Peripheral blood film:
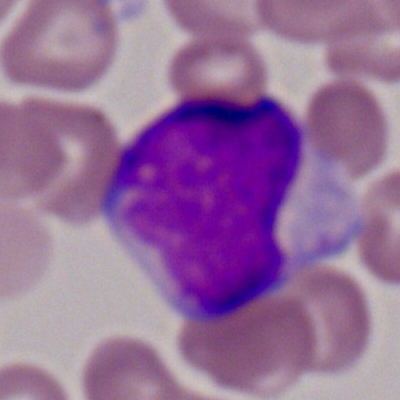 Morphology consistent with a myeloblast.